Bone marrow smear. 250 by 250 pixels.
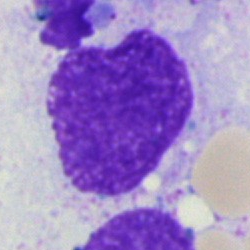Morphology consistent with an artefact.